Single-cell crop · bone marrow aspirate smear.
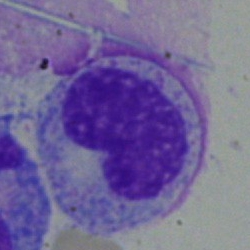

Q: What is shown here?
A: Metamyelocyte.